Bone marrow smear:
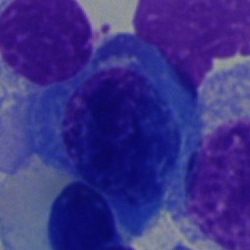

Proerythroblast.